Bone marrow smear:
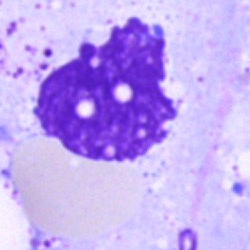

An artifact.